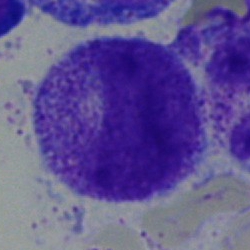
Specimen: bone marrow smear.
Cell type: myelocyte.
Lineage: myeloid.